Bone marrow aspirate smear; May-Grünwald-Giemsa/Pappenheim stain: 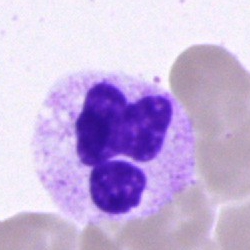 Classification = neutrophil (segmented).